Cropped around one cell. Bone marrow smear
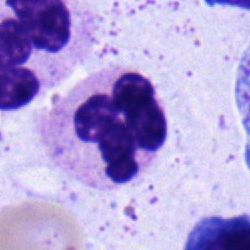 Showing a neutrophil (segmented).